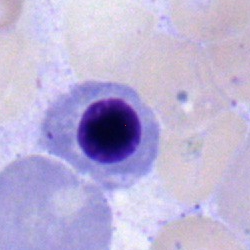
{"cell_type": "nucleated red blood cell", "lineage": "erythroid"}